Bone marrow smear: 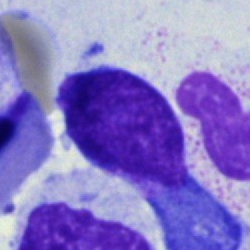
The cell type is artefact.